Field centered on one cell. Bone marrow smear.
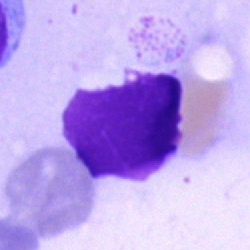
The cell is artifact.